400×400 · peripheral blood film — 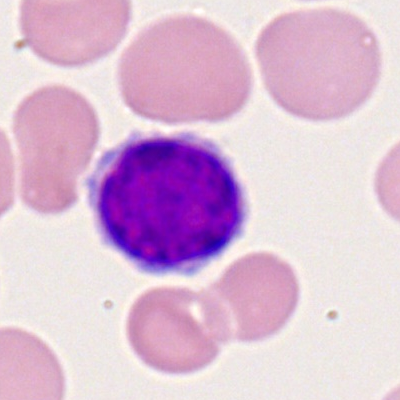 {"cell_type": "lymphocyte", "lineage": "lymphoid"}